Bone marrow smear — 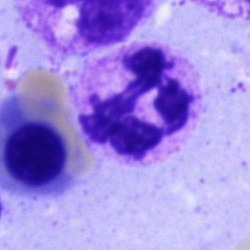
Morphology consistent with a segmented neutrophil.